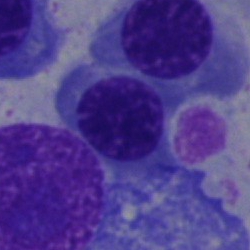Morphology consistent with an erythroblast.